Bone marrow aspirate smear · MGG-stained.
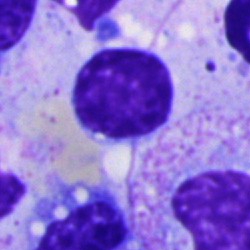Specimen: bone marrow smear.
Classification: lymphocyte.